Bone marrow smear:
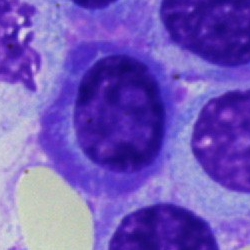

Morphology — plasmacyte.